Bone marrow aspirate smear:
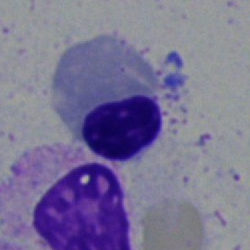 Cell type: normoblast.